Bone marrow aspirate smear — 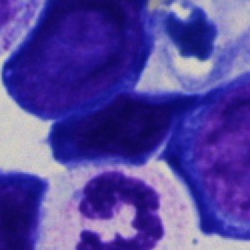
Impression — unidentifiable cell.